Field centered on one cell; bone marrow aspirate smear:
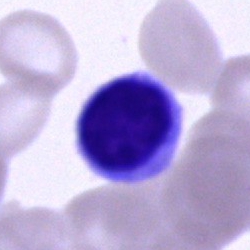Classification: lymphocyte.